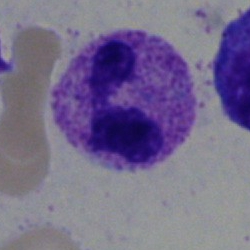 Q: Identify the cell.
A: A polymorphonuclear neutrophil.